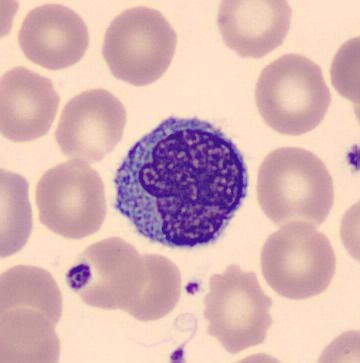 Classification — monocyte.

Imaged on a CellaVision DM96 analyser. Peripheral blood smear. Image size 360×363.